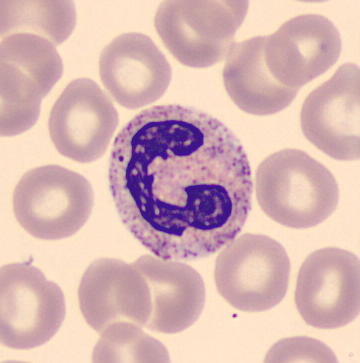
Q: What is this?
A: This is a neutrophil (segmented).